Bone marrow aspirate smear · single-cell crop.
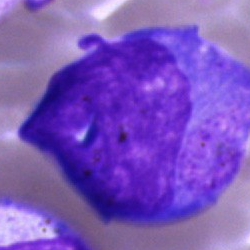

A promyelocyte.